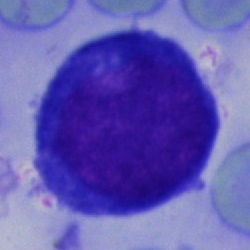A pronormoblast on a bone marrow smear.